Field centered on one cell; bone marrow aspirate smear
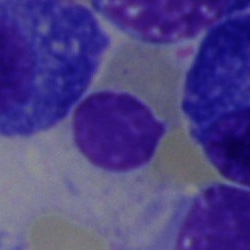 The classification is artifact.